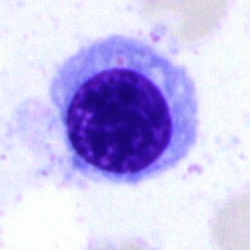

Cell type = nucleated red cell.